250 by 250 pixels; bone marrow smear
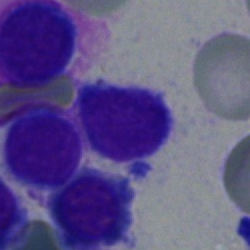Cell — lymphocyte.